Bone marrow smear — 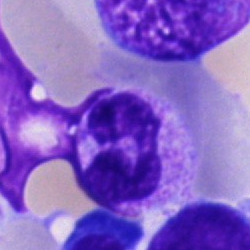

Showing a segmented neutrophil.